Bone marrow aspirate smear
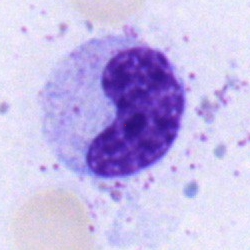

A metamyelocyte.